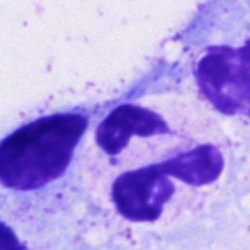

Bone marrow aspirate smear, cell at the center — neutrophil (segmented).